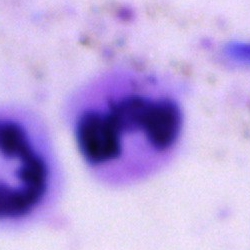This is a segmented neutrophil.